250×250. Bone marrow smear.
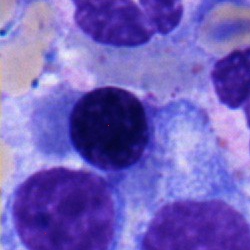 Morphology consistent with a nucleated red cell.